Peripheral blood smear: 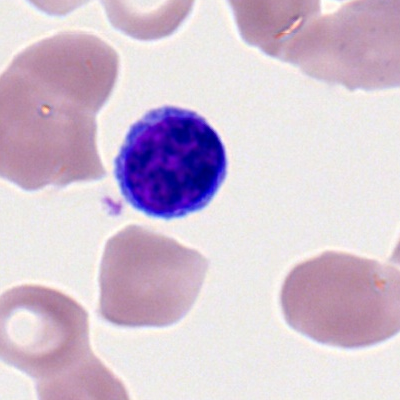

Q: Which cell type is shown here?
A: A typical lymphocyte.